MGG-stained · bone marrow aspirate smear.
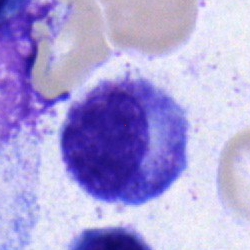

A myelocyte.